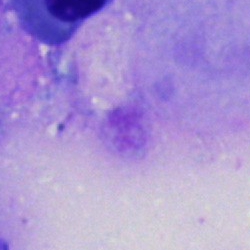Q: What is shown here?
A: This is an artifact.